100× oil immersion · peripheral blood film · Romanowsky-stained:
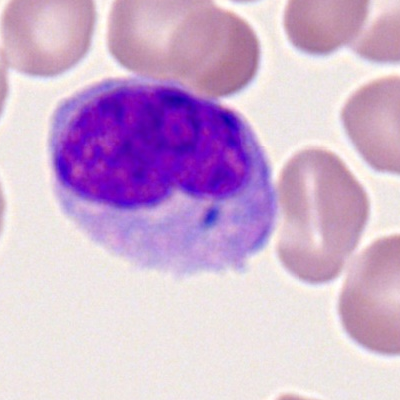 The cell shown is a monocyte.